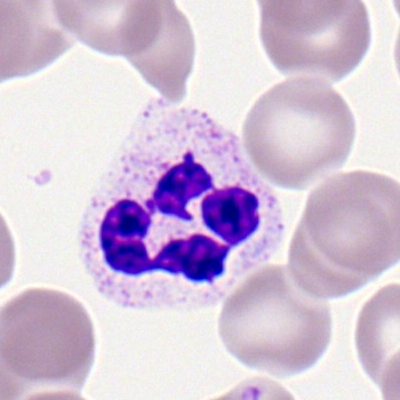
Single-cell crop from a peripheral blood smear: neutrophil (segmented).